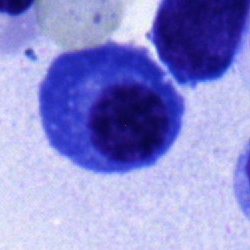

{"cell_type": "plasmacyte", "lineage": "lymphoid"}